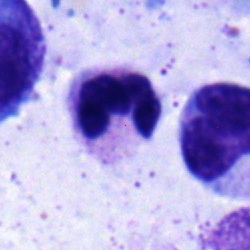
Classification: segmented neutrophil.